Bone marrow smear:
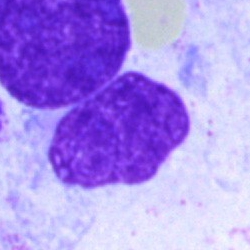 Morphology consistent with an artefact.